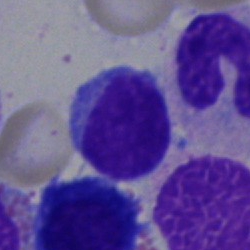

{"cell_type": "lymphocyte", "lineage": "lymphoid"}